250 by 250 pixels · bone marrow smear.
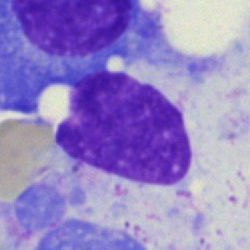
Cell type = artifact.